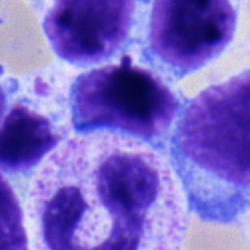Q: Which cell type is shown here?
A: A lymphocyte.